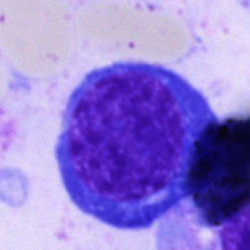Specimen: bone marrow smear.
Classification: nucleated red blood cell.
Lineage: erythroid.